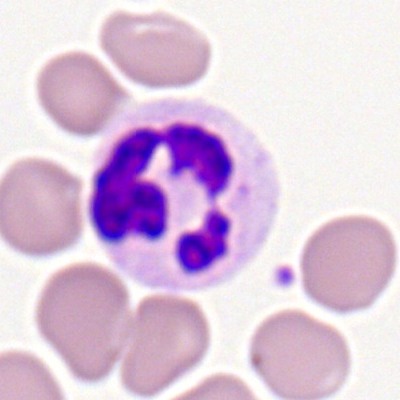The cell is neutrophil (segmented).